Bone marrow aspirate smear: 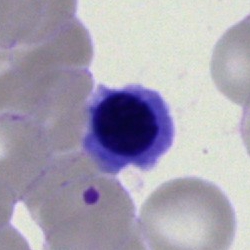
Impression → erythroblast.